Bone marrow aspirate smear. 40× objective, oil immersion. MGG-stained — 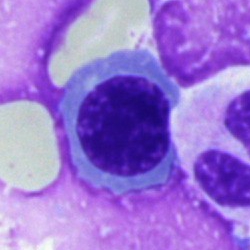 Q: What cell is this?
A: An erythroblast.